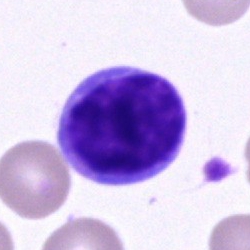Specimen: bone marrow smear.
Classification: lymphocyte.